Field centered on one cell. Brightfield, 40× oil-immersion objective. Bone marrow smear
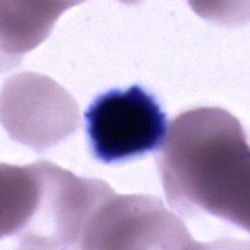Specimen: bone marrow smear.
Morphological class: unidentifiable cell.